Bone marrow aspirate smear — 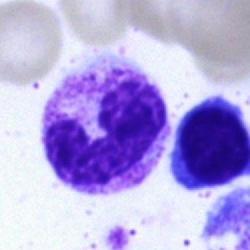Specimen: bone marrow aspirate smear.
Morphological class: stab cell.